Bone marrow aspirate smear; 250×250; May-Grünwald-Giemsa/Pappenheim stain: 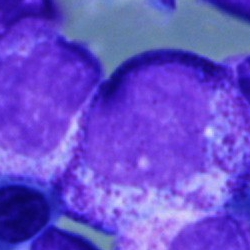Q: Identify the cell.
A: This is a myelocyte.